Bone marrow aspirate smear:
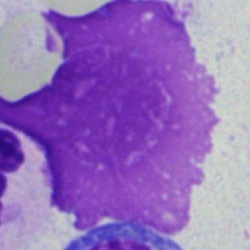
Classification — artifact.